Bone marrow smear
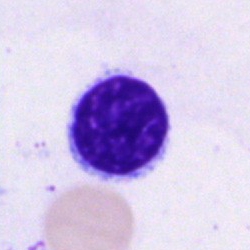This is a lymphocyte.